Bone marrow smear.
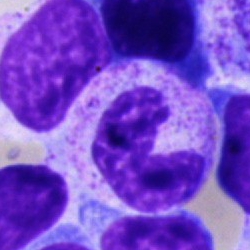
Stab cell.